Bone marrow smear. Single-cell crop
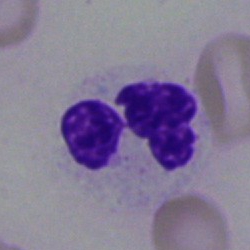

This is a neutrophil (segmented).